Cell of interest centered in the field · bone marrow aspirate smear
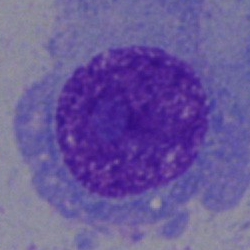
Cell: plasmacyte.